Bone marrow smear · brightfield microscopy, 40× oil immersion:
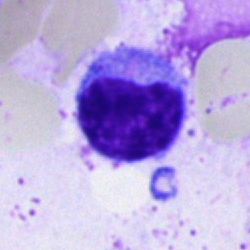 Q: What is shown here?
A: It is a lymphocyte.